Bone marrow smear — 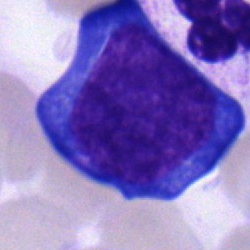 Classification: normoblast.